Bone marrow smear — 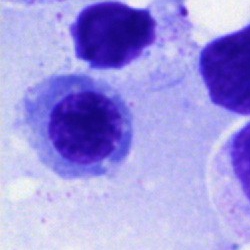 Morphology consistent with a nucleated red cell.